Bone marrow smear.
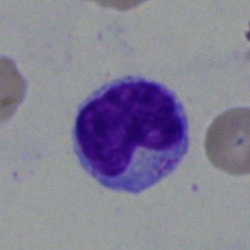
Specimen: bone marrow smear.
Cell: lymphocyte.